250 by 250 pixels · field centered on one cell · bone marrow smear.
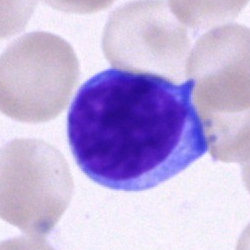

Q: What type of cell is this?
A: This is a lymphocyte.